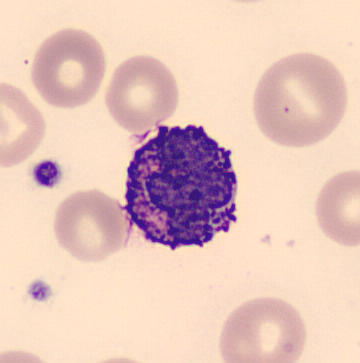
Identified as a basophil.